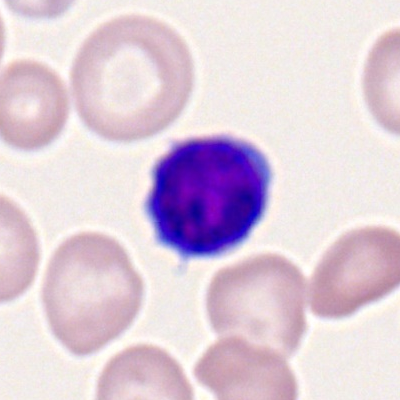

Q: Which cell type is shown here?
A: It is a typical lymphocyte.